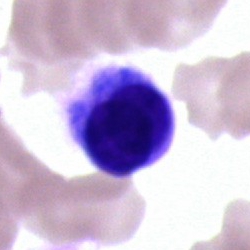

A lymphocyte.